Bone marrow aspirate smear — 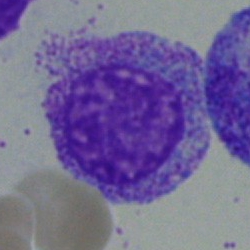 Specimen: bone marrow smear.
Cell type: myelocyte.